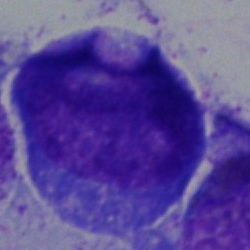 Specimen: bone marrow aspirate smear.
Morphological class: promyelocyte.